250 by 250 pixels. Bone marrow aspirate smear:
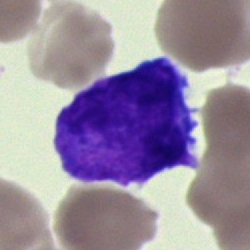 {"cell_type": "progranulocyte", "lineage": "myeloid"}